Peripheral blood smear.
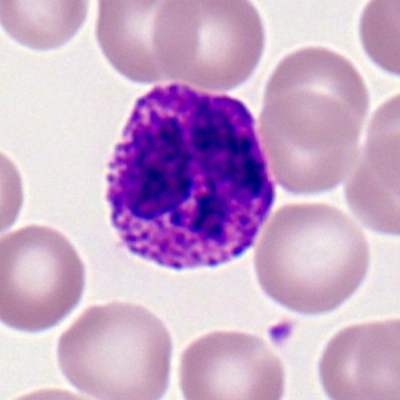
The cell shown is a basophil.